Bone marrow smear; MGG-stained:
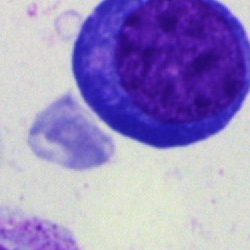

Classification — proerythroblast.